Brightfield, 40× oil-immersion objective. Bone marrow smear — 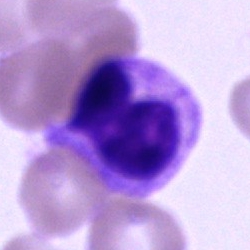 Metamyelocyte.